Bone marrow aspirate smear: 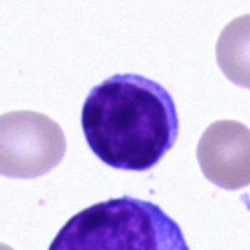
The cell type is lymphocyte.